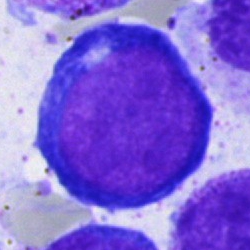Q: Which cell type is shown here?
A: Proerythroblast.